Bone marrow aspirate smear.
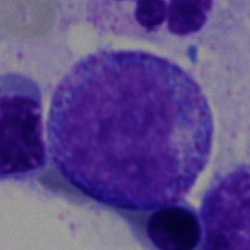 The cell shown is a progranulocyte.